Bone marrow aspirate smear: 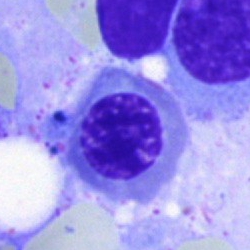Q: What cell is this?
A: It is an erythroblast.